Bone marrow smear · cropped around one cell · brightfield, 40× oil-immersion objective: 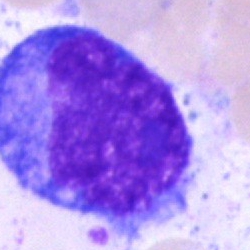
Q: Identify the cell.
A: Blast cell.